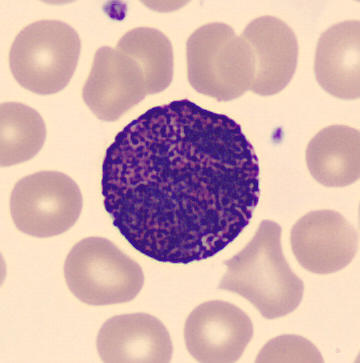Cell at the center identified as a basophilic granulocyte.